Bone marrow aspirate smear; cropped around one cell; May-Grünwald-Giemsa/Pappenheim stain — 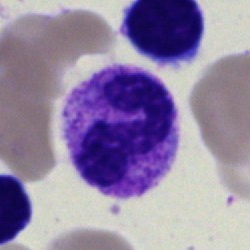
Polymorphonuclear neutrophil.